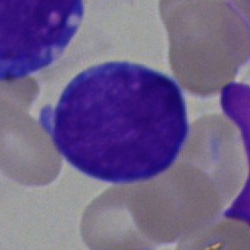Q: What type of cell is this?
A: It is a blast.